Bone marrow aspirate smear · image size 250×250
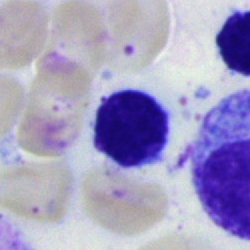

A lymphocyte.